Bone marrow smear:
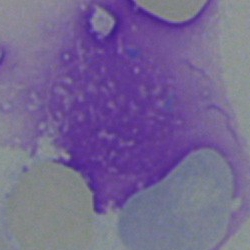Q: What is shown here?
A: It is an artifact.